Bone marrow aspirate smear: 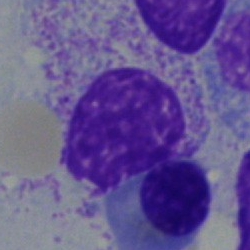This is a myelocyte.